Bone marrow smear
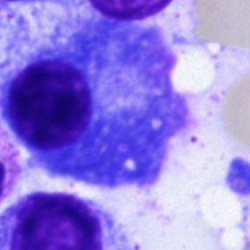

Cell = plasma cell.